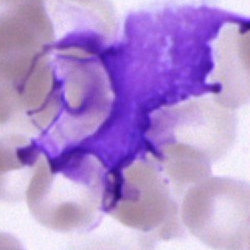
Cell type = artifact.